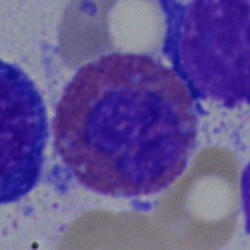Morphological class: eosinophil.